Bone marrow aspirate smear.
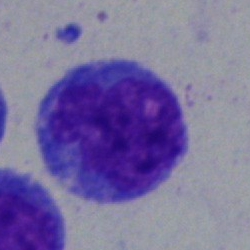
Q: What is shown here?
A: A blast.